Bone marrow aspirate smear — 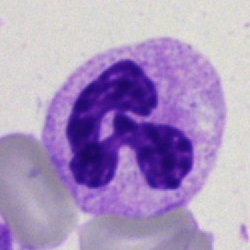
Q: What is the morphological classification of this cell?
A: Segmented neutrophil.